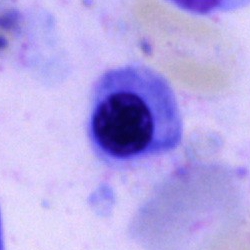

Q: What is shown here?
A: This is a nucleated red blood cell.